Bone marrow aspirate smear · 40× oil immersion
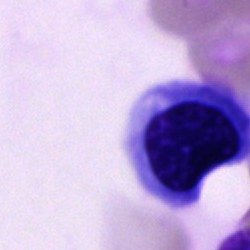 Morphology consistent with a normoblast.